Bone marrow smear
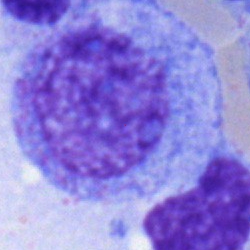Cell at the center identified as a promyelocyte.